Bone marrow aspirate smear; Pappenheim-stained — 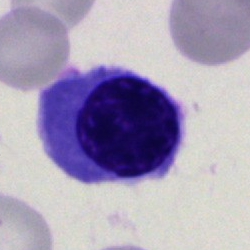
Morphology — normoblast.